Peripheral blood smear
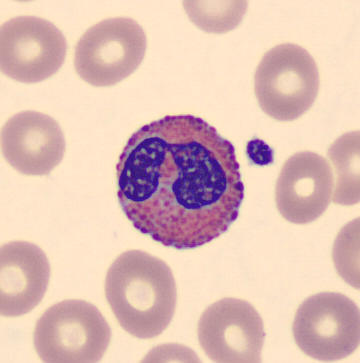

The morphological class is eosinophilic granulocyte.